Bone marrow smear:
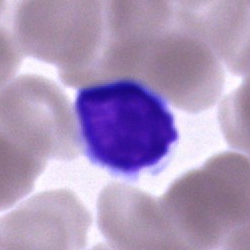

Cell type = lymphocyte.